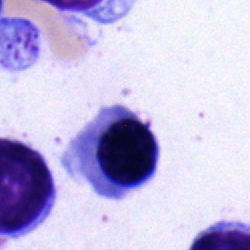
The classification is nucleated red cell.